Bone marrow smear:
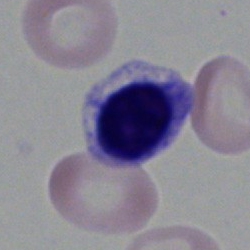Impression → normoblast.